Brightfield microscopy, 40× oil immersion. Single-cell crop. Bone marrow smear.
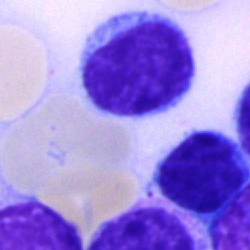 Q: What is shown here?
A: It is a lymphocyte.